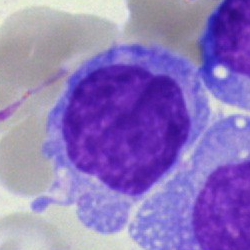Specimen: bone marrow smear.
Morphological class: monocyte.
Lineage: myeloid.